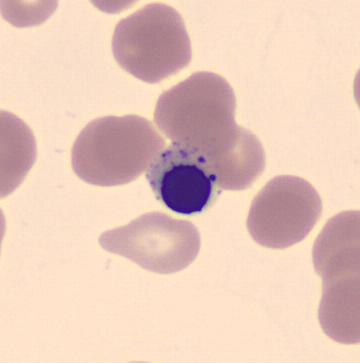
{"cell_type": "nucleated red blood cell", "lineage": "erythroid"}
Image: Peripheral blood smear. 360×363 px.